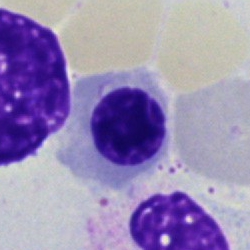The cell shown is an erythroblast.